Peripheral blood film; 400×400 px; Romanowsky-type stain:
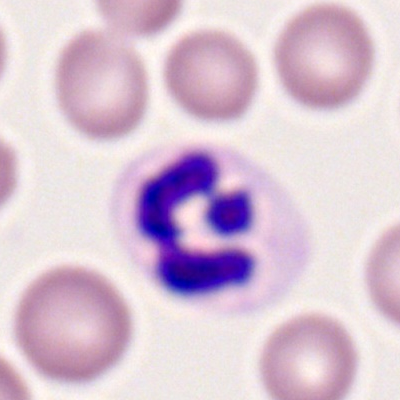 Morphological class = polymorphonuclear neutrophil.